Bone marrow aspirate smear — 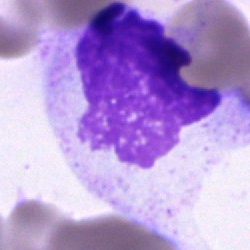
Q: What is shown here?
A: Unidentifiable cell.